Bone marrow smear. Brightfield microscopy, 40× oil immersion:
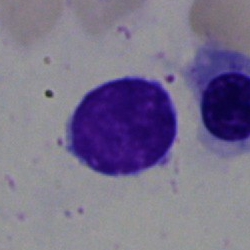

Cell type — lymphocyte.